360 by 363 pixels; peripheral blood film; May Grünwald-Giemsa stain.
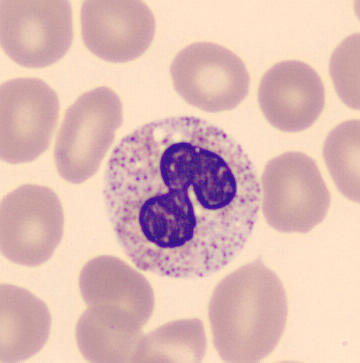
Identified as a segmented neutrophil.